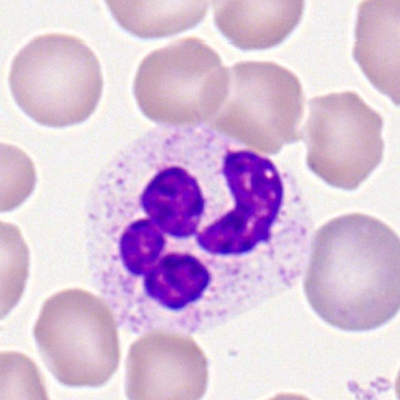
Specimen: peripheral blood smear.
Classification: polymorphonuclear neutrophil.
Lineage: myeloid.